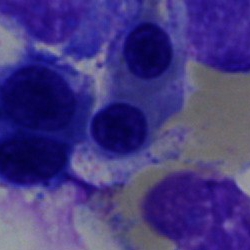

Single-cell crop from a bone marrow smear: nucleated red cell.